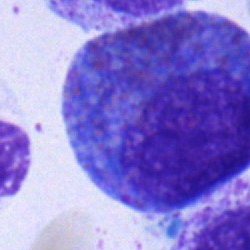Morphological class: eosinophil.